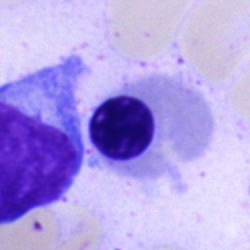{"cell_type": "nucleated red cell"}